Bone marrow aspirate smear. Cropped around one cell:
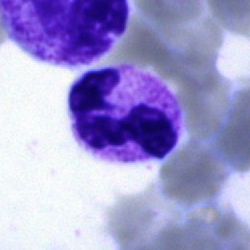
{"cell_type": "polymorphonuclear neutrophil", "lineage": "myeloid"}